100× objective, oil immersion. Cropped around one cell. Peripheral blood film.
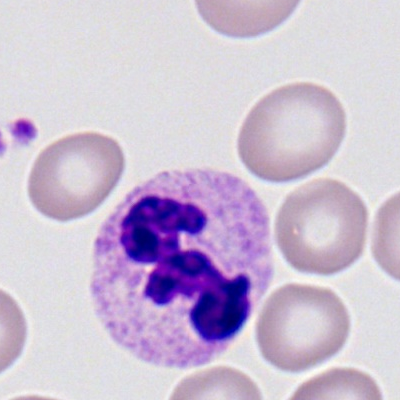 Specimen: peripheral blood film.
Morphological class: segmented neutrophil.
Lineage: myeloid.